Bone marrow smear: 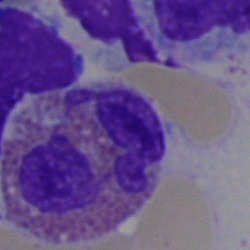 Morphology — eosinophil.